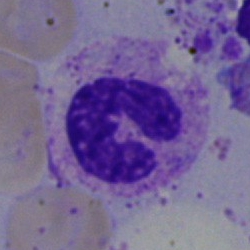

{"cell_type": "polymorphonuclear neutrophil"}